Bone marrow smear:
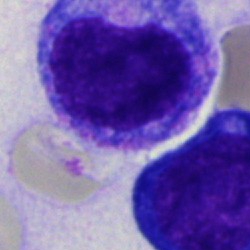

Specimen: bone marrow aspirate smear.
Morphological class: promyelocyte.
Lineage: myeloid.